Bone marrow smear. May-Grünwald-Giemsa stain: 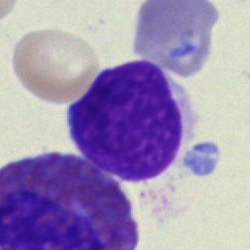
Morphology → artefact.